Bone marrow aspirate smear; cropped around one cell; May-Grünwald-Giemsa/Pappenheim stain.
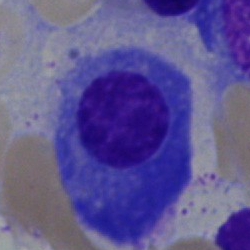
Classification: plasma cell.